Bone marrow smear · brightfield microscopy, 40× oil immersion: 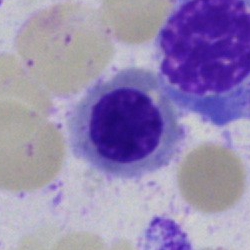Cell — erythroblast.